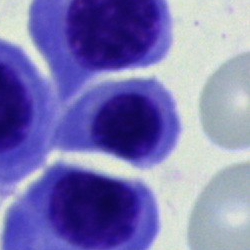
Showing a nucleated red cell.